400 by 400 pixels; peripheral blood smear — 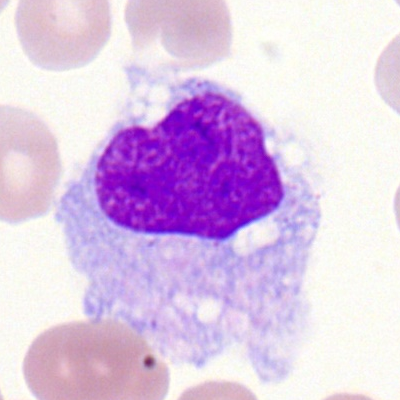

{"cell_type": "monocyte"}